Bone marrow aspirate smear
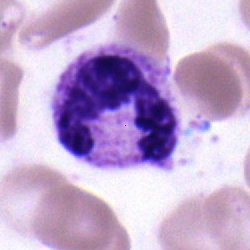
Q: What is the morphological classification of this cell?
A: Segmented neutrophil.